Bone marrow aspirate smear; May-Grünwald-Giemsa stain: 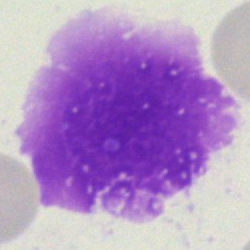
Q: What is shown here?
A: It is an artifact.